Bone marrow aspirate smear
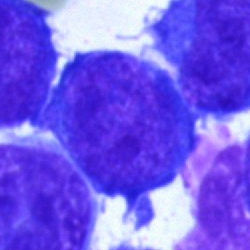
Cell at the center identified as a blast.